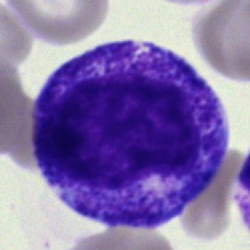
A promyelocyte on a bone marrow smear.